Bone marrow smear; cropped around one cell.
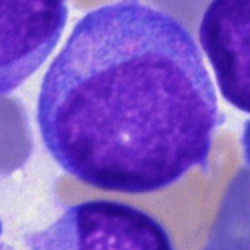
Morphology — blast cell.